Bone marrow smear.
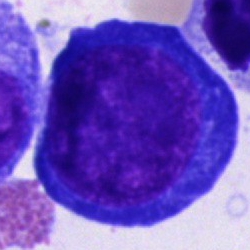Q: What is shown here?
A: It is a pronormoblast.